May-Grünwald-Giemsa stain; bone marrow smear; 40× objective, oil immersion: 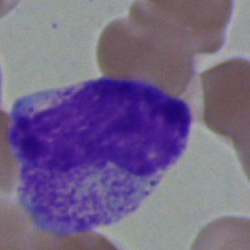 Q: Which cell type is shown here?
A: This is a metamyelocyte.